Peripheral blood smear:
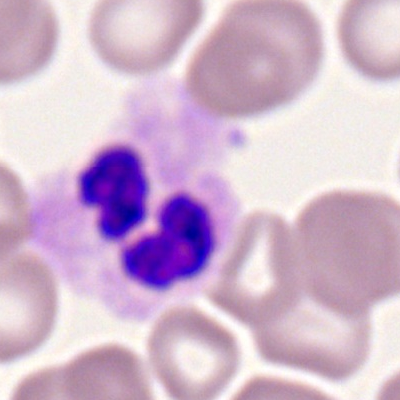 Morphology consistent with a neutrophil (segmented).